Brightfield microscopy, 40× oil immersion; bone marrow aspirate smear:
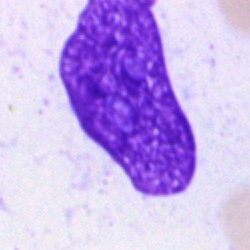

Q: What is shown here?
A: This is an artifact.